Bone marrow smear:
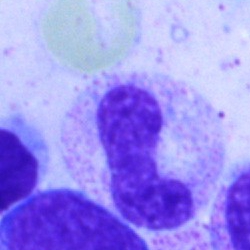The morphological class is band-form neutrophil.